Bone marrow aspirate smear: 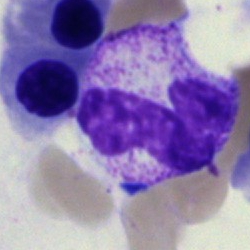 A band neutrophil.